Bone marrow aspirate smear.
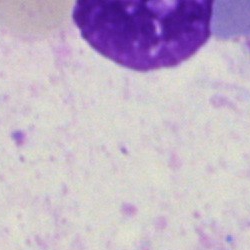

Specimen: bone marrow smear.
Morphological class: artifact.